250×250 px · bone marrow aspirate smear.
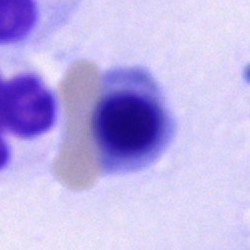

Classification — erythroblast.